Bone marrow smear: 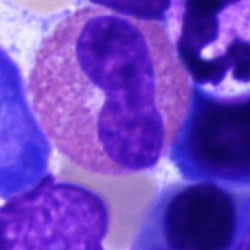
{"cell_type": "eosinophil"}